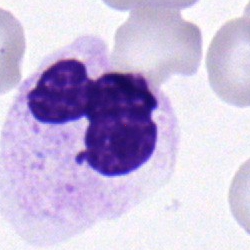

Showing a segmented neutrophil.